Peripheral blood film · Romanowsky-type stain · 100× oil immersion
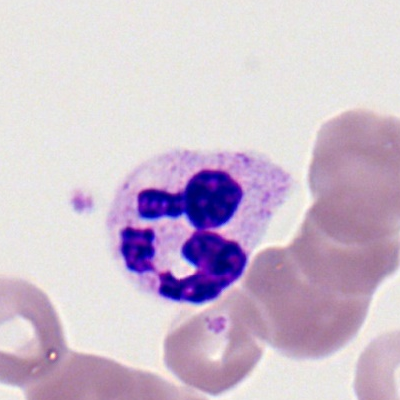{"cell_type": "neutrophil (segmented)"}